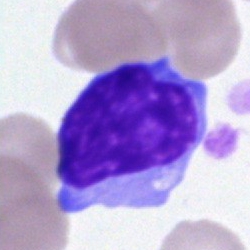 Specimen: bone marrow smear.
Cell: lymphocyte.
Lineage: lymphoid.